Peripheral blood film · brightfield, 100× oil-immersion objective — 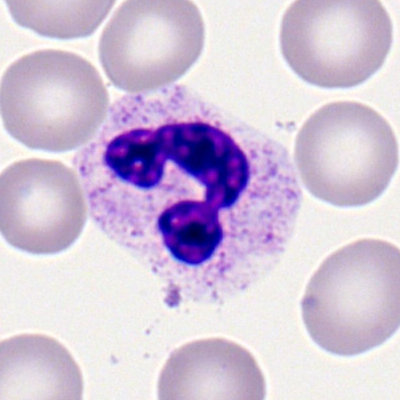

This is a segmented neutrophil.